Bone marrow smear · brightfield, 40× oil-immersion objective
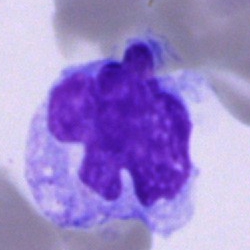
Morphology consistent with a monocyte.